MGG-stained; bone marrow smear.
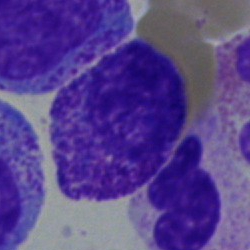

Q: Which cell type is shown here?
A: This is a polymorphonuclear neutrophil.